Bone marrow aspirate smear — 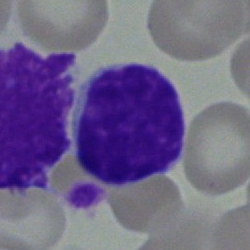

A lymphocyte.